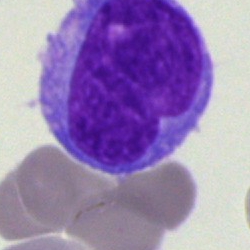Specimen: bone marrow smear.
Classification: blast.